Bone marrow aspirate smear.
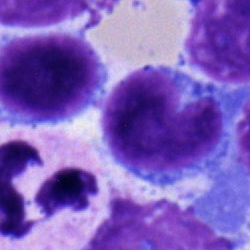 Classification = lymphocyte.